Bone marrow aspirate smear.
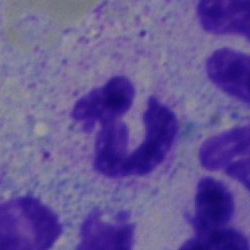Q: Identify the cell.
A: This is a polymorphonuclear neutrophil.